Peripheral blood film.
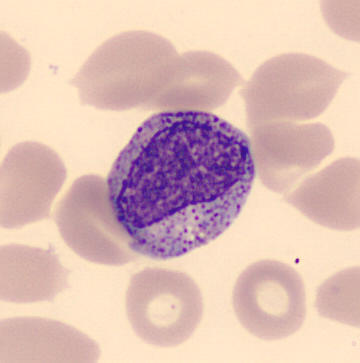
Cell type — myelocyte.